Bone marrow aspirate smear. Single-cell crop. Pappenheim-stained:
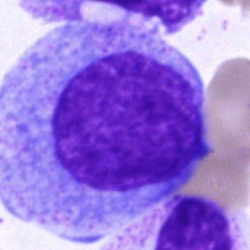 Specimen: bone marrow aspirate smear.
Cell: promyelocyte.
Lineage: myeloid.